Bone marrow smear · 40× oil immersion · MGG-stained
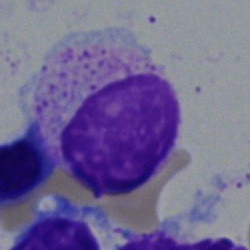
Morphology consistent with a myelocyte.